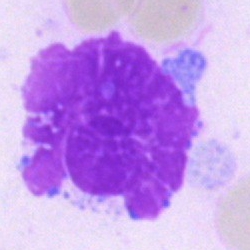 Cell — artefact.